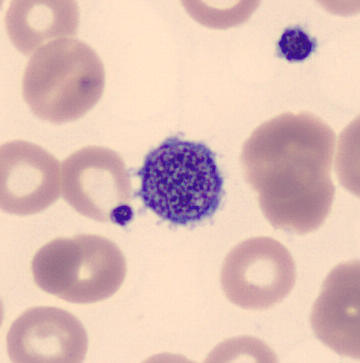 Specimen: peripheral blood film.
Morphological class: platelet (thrombocyte).
Image: May-Grünwald-Giemsa-stained; 360×363.